Bone marrow smear — 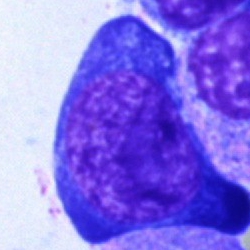 Q: What cell is this?
A: Nucleated red cell.